Single-cell crop. Bone marrow smear — 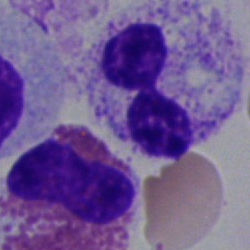 {"cell_type": "segmented neutrophil", "lineage": "myeloid"}